Bone marrow smear
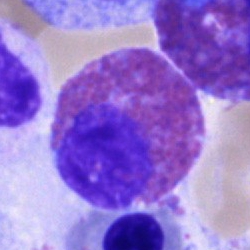
Q: What is shown here?
A: This is an eosinophilic granulocyte.